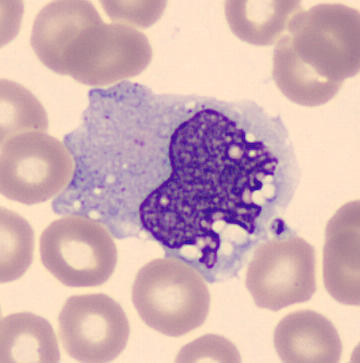
This is a monocyte.